Bone marrow smear: 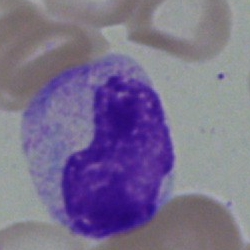

This is a metamyelocyte.